Bone marrow smear.
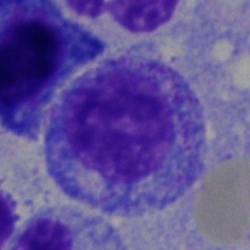
The morphological class is progranulocyte.